Bone marrow aspirate smear. Brightfield, 40× oil-immersion objective. Pappenheim-stained — 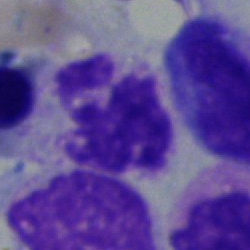 This is a polymorphonuclear neutrophil.